Brightfield microscopy, 40× oil immersion; bone marrow smear; Pappenheim-stained: 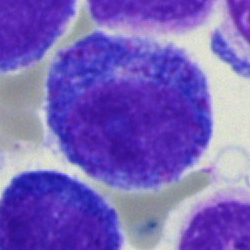 Cell — progranulocyte.